Bone marrow smear — 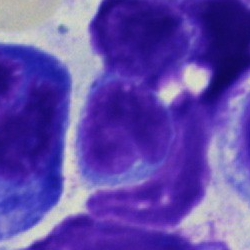Cell type — lymphocyte.